40× oil immersion. 250 by 250 pixels. Bone marrow smear.
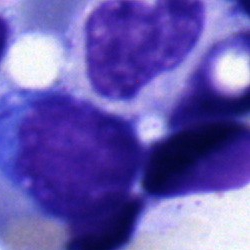Classification = stab cell.